250×250 px. Bone marrow aspirate smear. 40× objective, oil immersion:
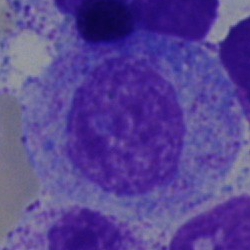

Morphology consistent with a progranulocyte.